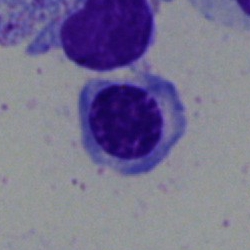

Q: What type of cell is this?
A: It is a nucleated red cell.